250×250. 40× objective, oil immersion. Bone marrow smear
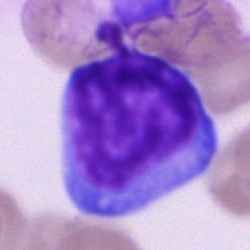{"cell_type": "blast"}